MGG-stained; bone marrow smear:
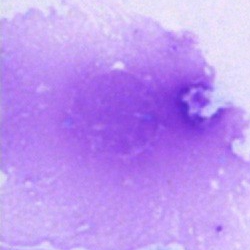

An artifact.